Bone marrow aspirate smear · brightfield, 40× oil-immersion objective · image size 250×250
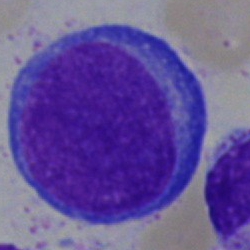Impression — blast cell.